250×250 px · bone marrow smear
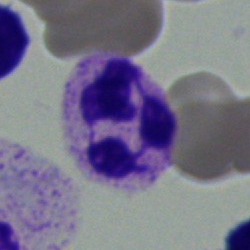
Showing a neutrophil (segmented).